Bone marrow smear
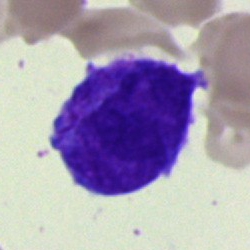
Showing a blast cell.